Bone marrow smear: 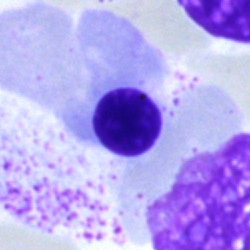Impression — erythroblast.